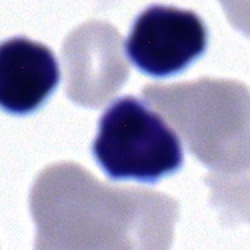
This is a lymphocyte.